Bone marrow aspirate smear:
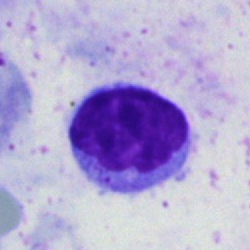 Lymphocyte.